MGG-stained; bone marrow smear:
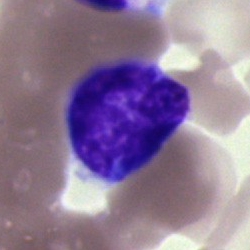Morphological class = unidentifiable cell.